Bone marrow smear.
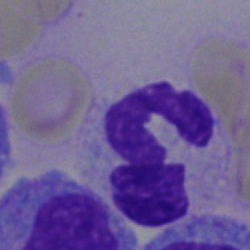

Classification: polymorphonuclear neutrophil.